Bone marrow smear — 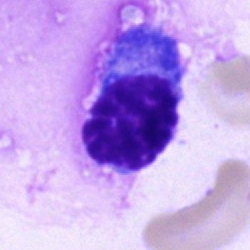{"cell_type": "plasma cell", "lineage": "lymphoid"}